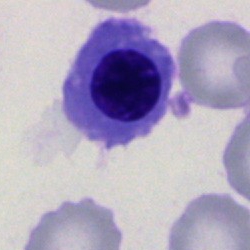 The cell type is nucleated red cell.